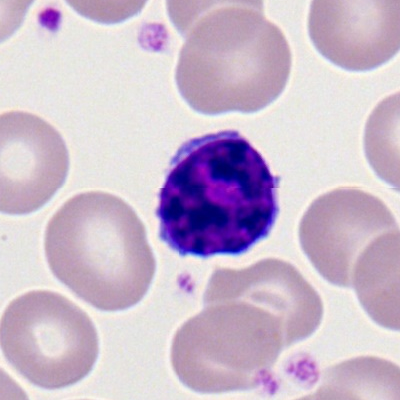
Classification = typical lymphocyte.